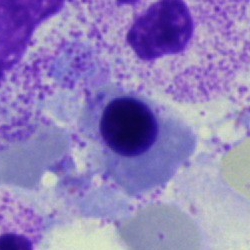 Impression → normoblast.